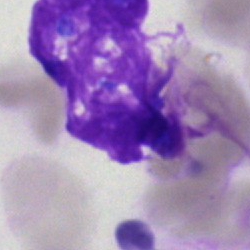
Artefact.